Bone marrow smear. 40× oil immersion: 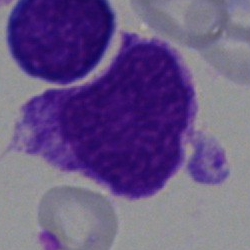 The cell type is blast.